Bone marrow smear
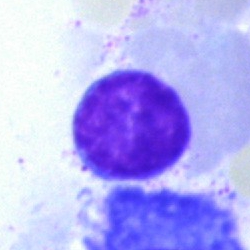 Q: What is shown here?
A: A lymphocyte.